Cropped around one cell; bone marrow aspirate smear.
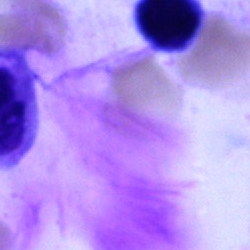
Artifact.